Bone marrow smear.
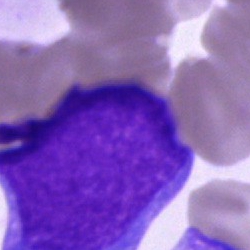 Classification: blast.